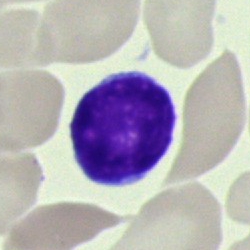Bone marrow smear showing a lymphocyte.